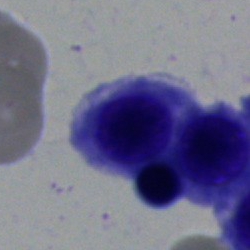

Q: What cell is this?
A: An erythroblast.